Peripheral blood film; cropped around one cell
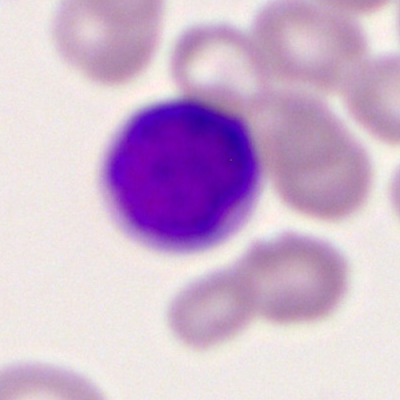 Showing a myeloid blast.